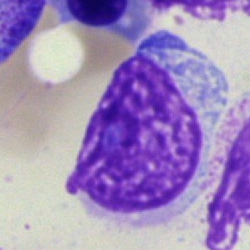Cell type = artefact.